Cropped around one cell. Bone marrow smear
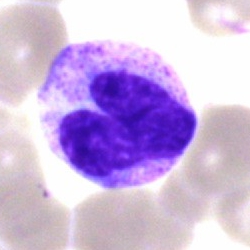

Specimen: bone marrow aspirate smear.
Morphological class: neutrophil (band).
Lineage: myeloid.